Bone marrow smear
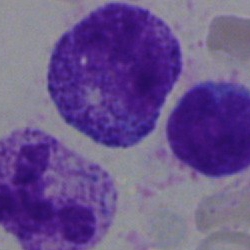Q: What type of cell is this?
A: Promyelocyte.